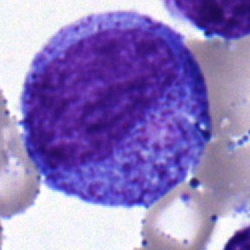
Impression — promyelocyte.